Romanowsky stain; peripheral blood smear — 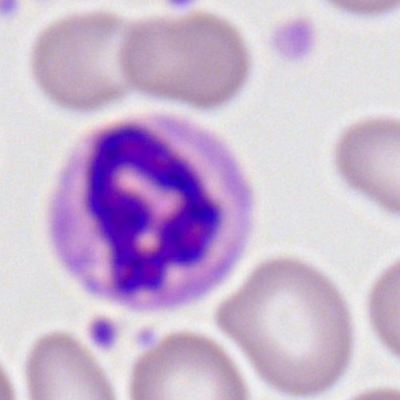Morphological class — polymorphonuclear neutrophil.